Bone marrow smear.
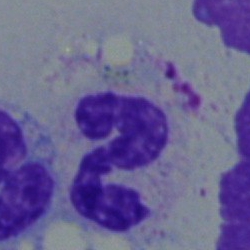

Impression → neutrophil (segmented).